Bone marrow smear.
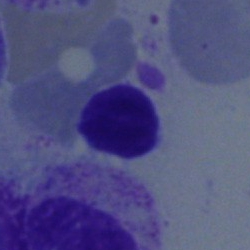{"cell_type": "lymphocyte", "lineage": "lymphoid"}